Bone marrow smear — 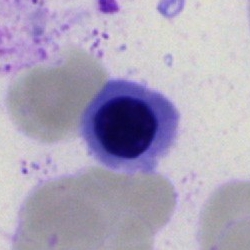Specimen: bone marrow smear.
Classification: nucleated red blood cell.